Cell of interest centered in the field; bone marrow smear — 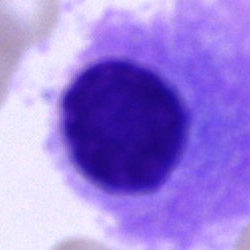

A plasma cell.